Bone marrow smear
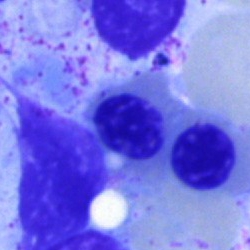 A normoblast.